250×250 px; bone marrow smear; cell of interest centered in the field
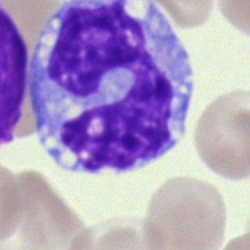 Classification = monocyte.